Bone marrow smear. Single-cell crop. MGG-stained — 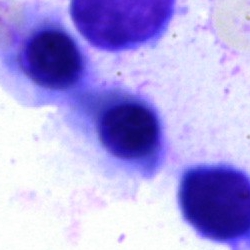

Nucleated red cell.